Bone marrow aspirate smear — 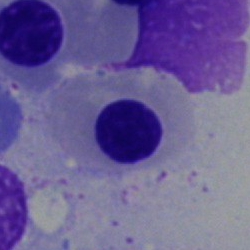The cell is normoblast.